Bone marrow smear.
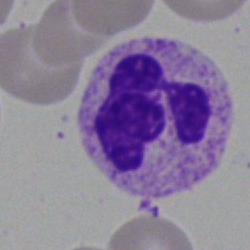

Q: Identify the cell.
A: A segmented neutrophil.